Field centered on one cell · bone marrow smear.
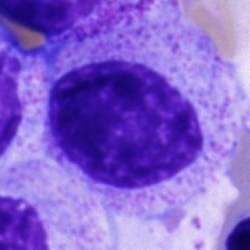The cell is promyelocyte.